Pappenheim-stained; bone marrow aspirate smear:
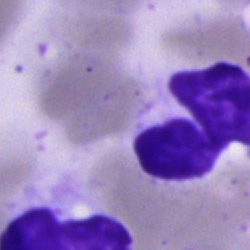Impression → artefact.